Bone marrow smear — 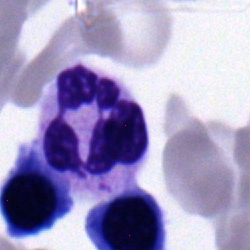 Morphological class — segmented neutrophil.